Brightfield, 40× oil-immersion objective; bone marrow aspirate smear: 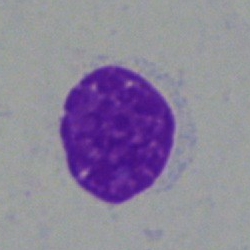 Morphological class: artifact.